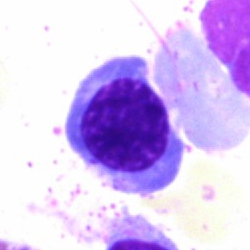Bone marrow smear showing a normoblast.